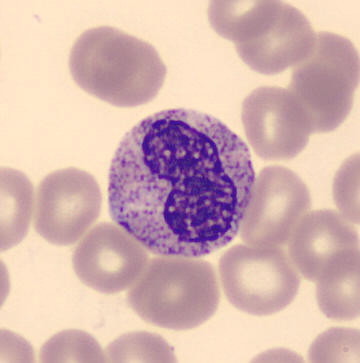 A metamyelocyte. Image: 360×363; peripheral blood smear.